Bone marrow smear. Brightfield microscopy, 40× oil immersion: 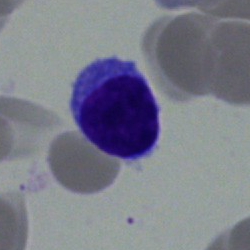 Q: What is the morphological classification of this cell?
A: It is a lymphocyte.